Bone marrow aspirate smear
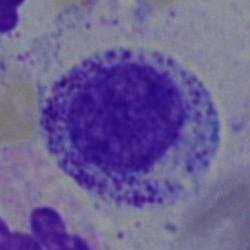
Cell — myelocyte.